Bone marrow aspirate smear. Brightfield microscopy, 40× oil immersion — 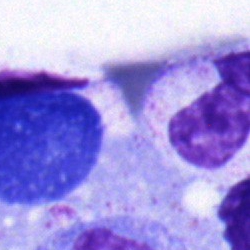{"cell_type": "band-form neutrophil"}